MGG-stained; bone marrow aspirate smear: 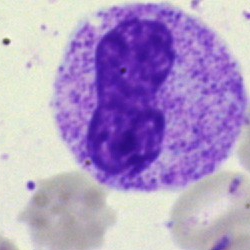Cell type = band-form neutrophil.